Bone marrow aspirate smear; 250×250 px; cell of interest centered in the field: 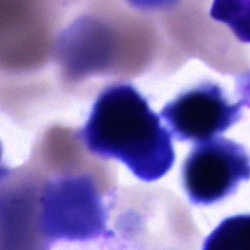
Specimen: bone marrow aspirate smear.
Cell: unidentifiable cell.